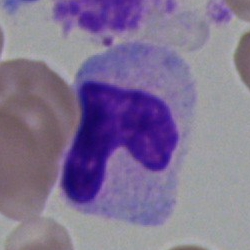{"cell_type": "neutrophil (band)"}